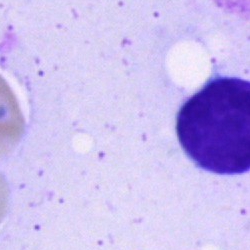
Impression — artifact.